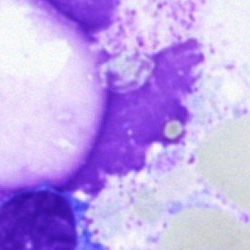 Showing an artifact.